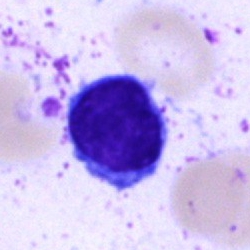 Q: Identify the cell.
A: This is a lymphocyte.